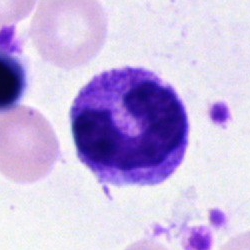

This is a polymorphonuclear neutrophil.